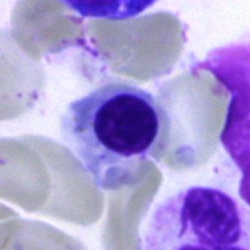 Specimen: bone marrow smear.
Cell: normoblast.